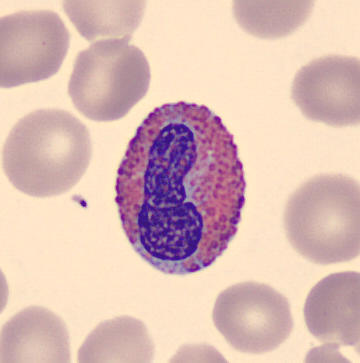Image: 360 by 363 pixels; peripheral blood film; May Grünwald-Giemsa stain.
Q: What cell is this?
A: This is an eosinophil.